Bone marrow aspirate smear
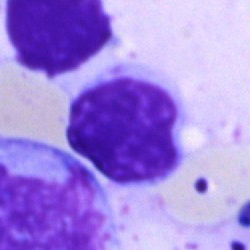
Specimen: bone marrow aspirate smear.
Cell type: lymphocyte.
Lineage: lymphoid.